Bone marrow aspirate smear. 250×250 px — 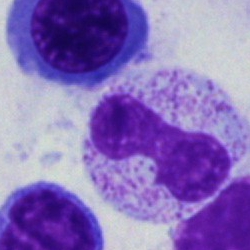

The cell shown is a band-form neutrophil.